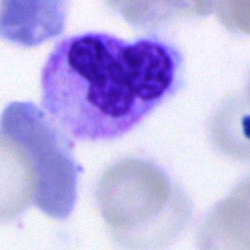 {"cell_type": "polymorphonuclear neutrophil", "lineage": "myeloid"}